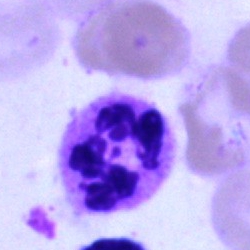Q: Identify the cell.
A: It is a segmented neutrophil.